Bone marrow smear
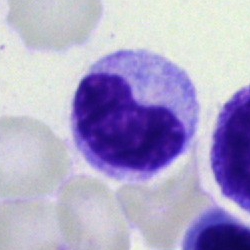

This is a stab cell.